250×250 px. May-Grünwald-Giemsa stain. Bone marrow smear:
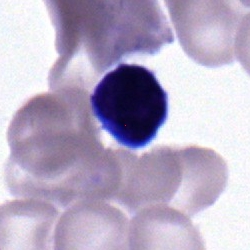

Cell type: lymphocyte.